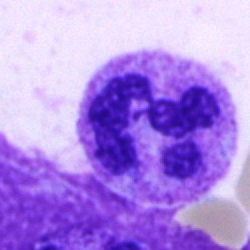

Polymorphonuclear neutrophil.